Peripheral blood smear — 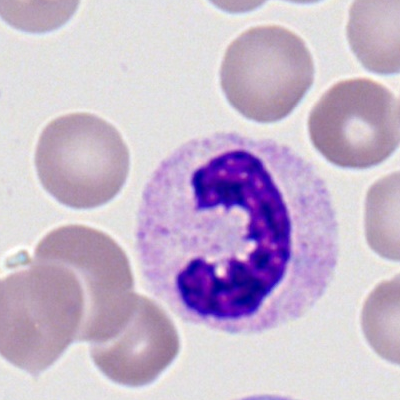
Morphology → segmented neutrophil.